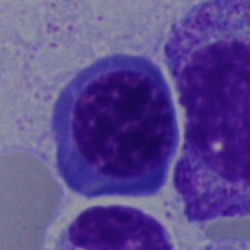Q: What is shown here?
A: This is a nucleated red blood cell.